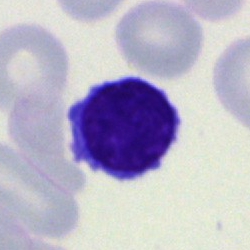

Q: Identify the cell.
A: It is a lymphocyte.